Bone marrow smear · single-cell crop: 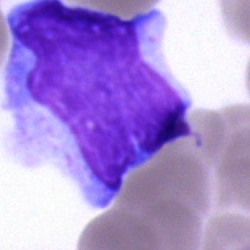 Specimen: bone marrow smear.
Classification: unidentifiable cell.